Bone marrow smear. 40× objective, oil immersion
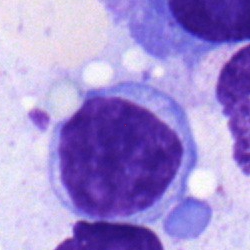Specimen: bone marrow aspirate smear.
Cell type: lymphocyte.